Bone marrow smear: 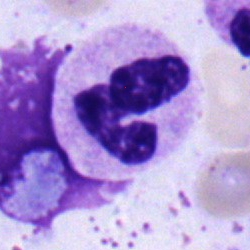
Q: Identify the cell.
A: A neutrophil (segmented).